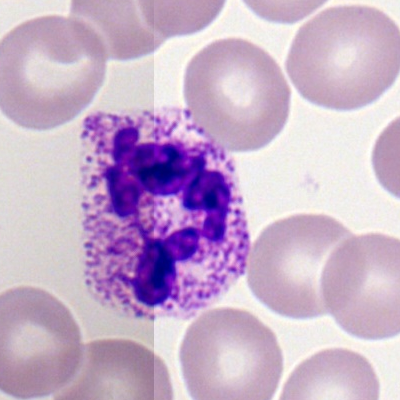
Classification — neutrophil (segmented).